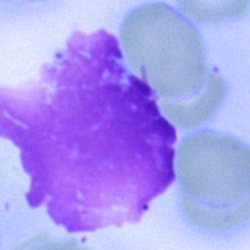 The cell type is artefact.